250 by 250 pixels · cell of interest centered in the field · bone marrow smear — 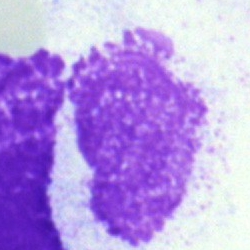
An artifact.